40× oil immersion · bone marrow smear:
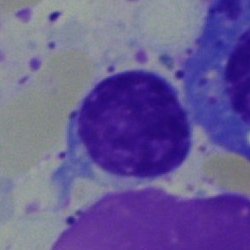
A lymphocyte.